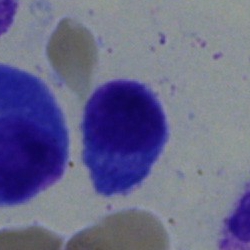 Cell type: plasma cell.